Bone marrow smear — 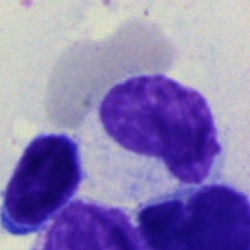

Cell — metamyelocyte.